Bone marrow smear: 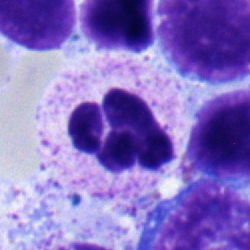
{"cell_type": "segmented neutrophil", "lineage": "myeloid"}